250×250 px; bone marrow aspirate smear; cell of interest centered in the field.
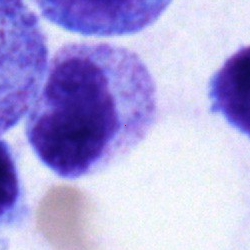 Showing a band-form neutrophil.